Bone marrow smear — 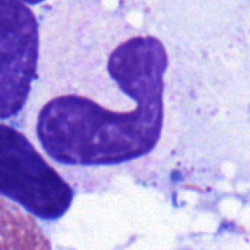
Morphological class = band neutrophil.